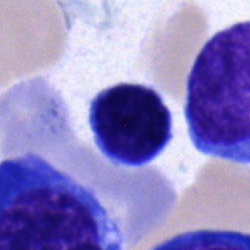
Q: What type of cell is this?
A: This is a lymphocyte.